100× objective, oil immersion. Peripheral blood smear — 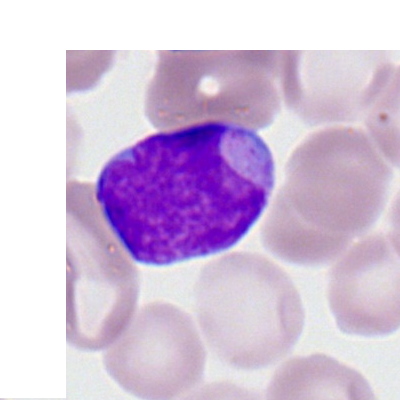 Impression — myeloid blast.